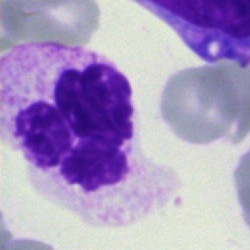 Q: What is shown here?
A: Neutrophil (segmented).